250×250. Bone marrow aspirate smear — 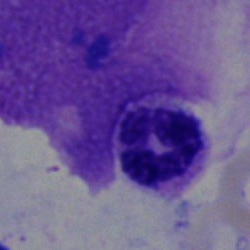 Specimen: bone marrow smear.
Classification: segmented neutrophil.